Peripheral blood film — 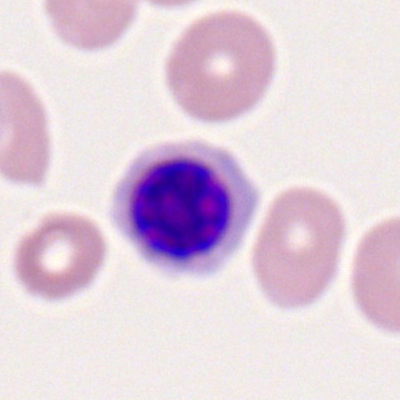

Nucleated red blood cell.